Bone marrow aspirate smear
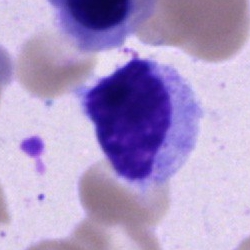Cell at the center identified as a lymphocyte.